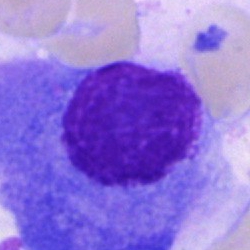
{"cell_type": "plasmacyte", "lineage": "lymphoid"}